Bone marrow smear: 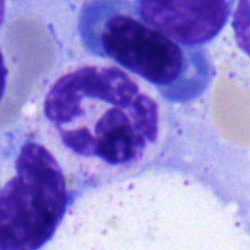Neutrophil (segmented).